Bone marrow smear: 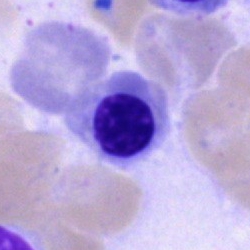
Showing a nucleated red blood cell.